400 by 400 pixels; field centered on one cell; peripheral blood film.
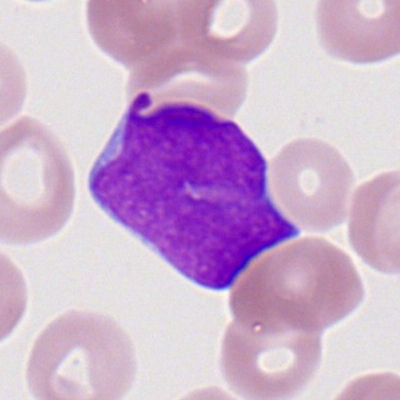 This is a myeloid blast.